Bone marrow aspirate smear — 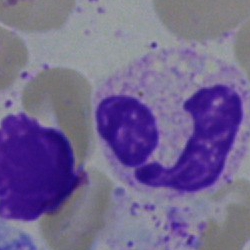 Q: Identify the cell.
A: This is a polymorphonuclear neutrophil.